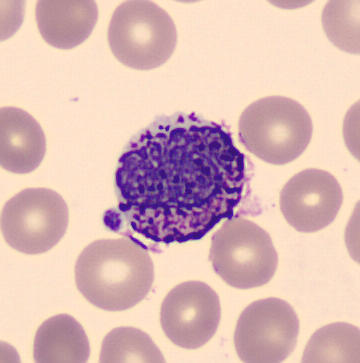

From a peripheral blood smear: a basophil.